Brightfield microscopy, 40× oil immersion. Bone marrow aspirate smear. Cell of interest centered in the field
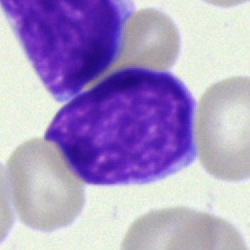

Morphology consistent with a blast.